Cropped around one cell · bone marrow aspirate smear: 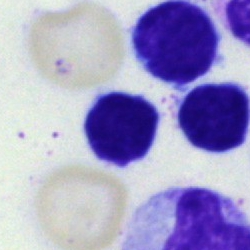

Cell: lymphocyte.